Bone marrow smear. MGG-stained: 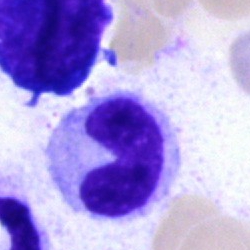 Impression — stab cell.